Bone marrow smear — 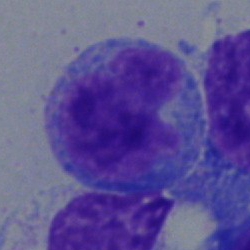
Q: Which cell type is shown here?
A: This is a blast cell.